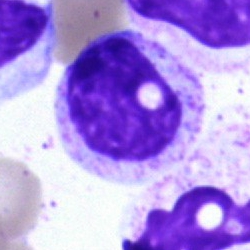Bone marrow aspirate smear, cell at the center — myelocyte.